Bone marrow smear
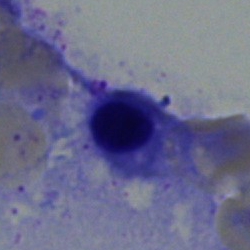
Specimen: bone marrow smear.
Classification: nucleated red cell.
Lineage: erythroid.